Bone marrow aspirate smear — 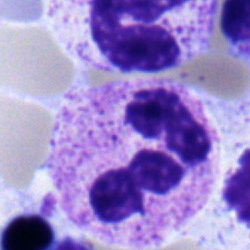

Specimen: bone marrow aspirate smear.
Classification: segmented neutrophil.
Lineage: myeloid.